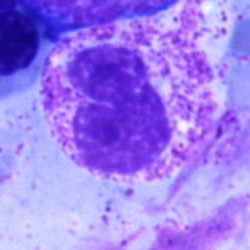A stab cell.